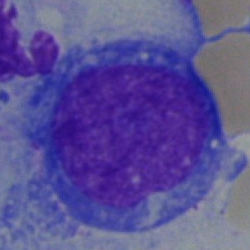
Bone marrow aspirate smear, cell at the center — blast cell.